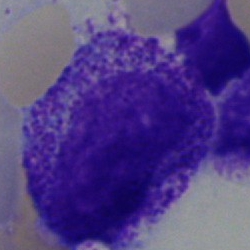Q: What type of cell is this?
A: A myelocyte.